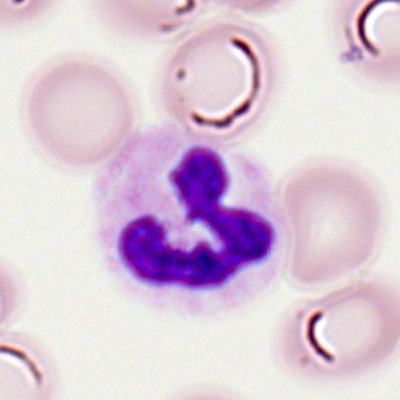Cell — neutrophil (segmented).